40× oil immersion. Bone marrow smear. May-Grünwald-Giemsa stain:
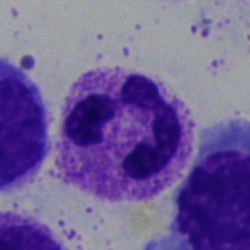

Impression — neutrophil (segmented).